Peripheral blood film:
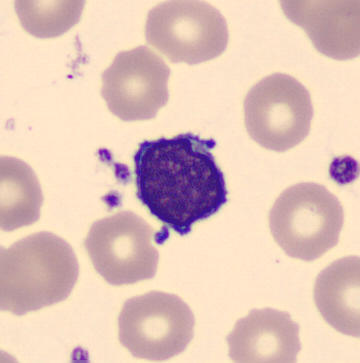 Cell = lymphocyte.